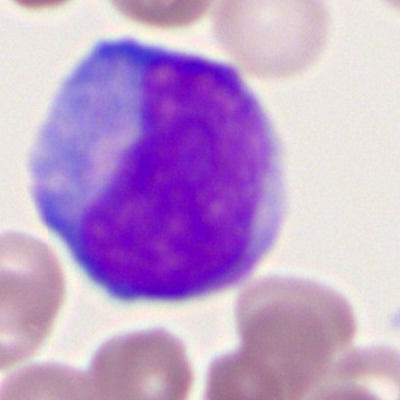 Q: Identify the cell.
A: This is a myeloblast.